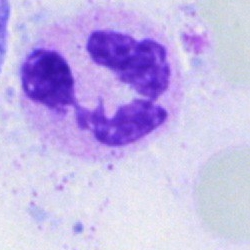

Specimen: bone marrow smear.
Cell type: neutrophil (segmented).
Lineage: myeloid.